Peripheral blood smear: 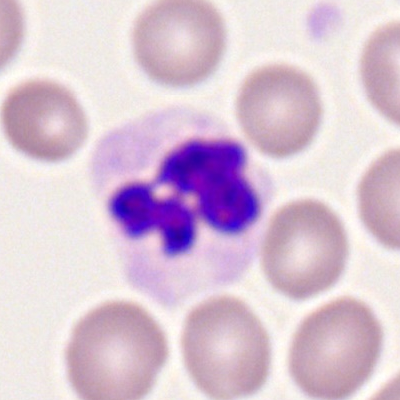
Showing a neutrophil (segmented).